Bone marrow smear — 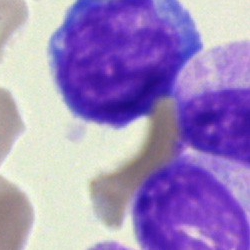Morphology — blast.